Bone marrow aspirate smear:
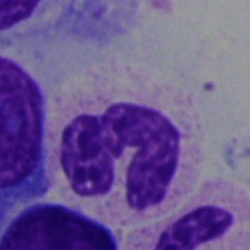Cell at the center identified as a polymorphonuclear neutrophil.